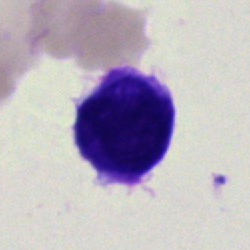 Cell type — artefact.